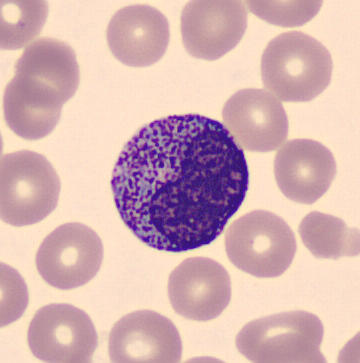Promyelocyte.

Acquisition: Peripheral blood film.